Bone marrow smear. May-Grünwald-Giemsa stain.
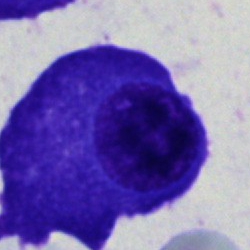

A plasma cell.